Bone marrow aspirate smear; 40× objective, oil immersion.
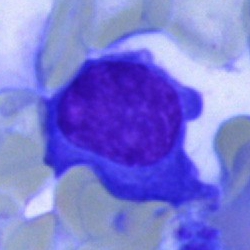

{"cell_type": "plasmacyte", "lineage": "lymphoid"}